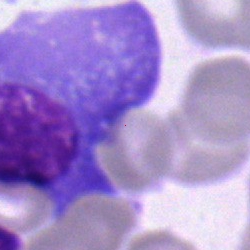

Specimen: bone marrow aspirate smear.
Cell type: plasmacyte.